Bone marrow smear. Brightfield, 40× oil-immersion objective:
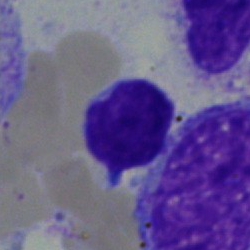
Classification = lymphocyte.